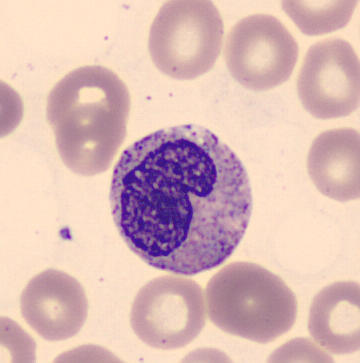

Morphology — metamyelocyte.